Bone marrow smear — 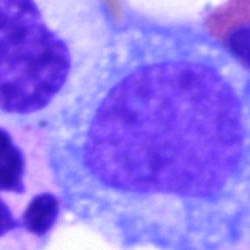Morphology consistent with a promyelocyte.